May-Grünwald-Giemsa stain · bone marrow aspirate smear — 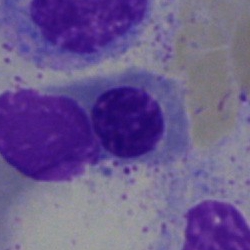

This is a nucleated red blood cell.